Bone marrow aspirate smear:
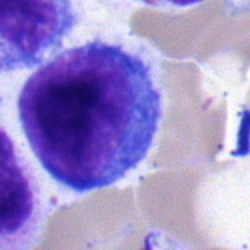
Morphological class = lymphocyte.